Bone marrow smear — 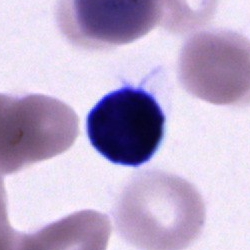 {"cell_type": "unidentifiable cell"}